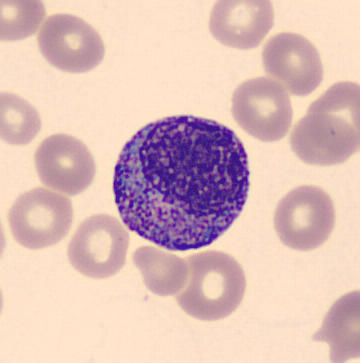

Morphology consistent with a progranulocyte.
Preparation: Peripheral blood film; CellaVision DM96.